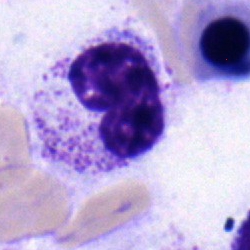
Classification = metamyelocyte.